Bone marrow aspirate smear. Brightfield microscopy, 40× oil immersion — 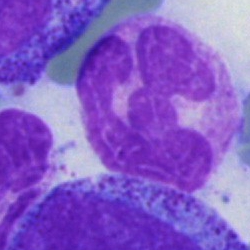 Q: Which cell type is shown here?
A: Polymorphonuclear neutrophil.